Bone marrow aspirate smear.
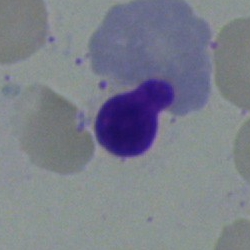Q: Which cell type is shown here?
A: It is a lymphocyte.